Bone marrow smear. Single-cell crop
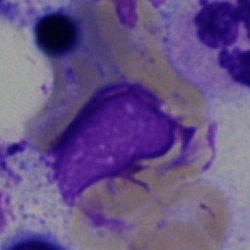Morphology — artifact.